Bone marrow aspirate smear:
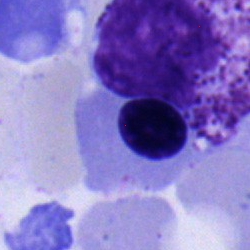 Specimen: bone marrow smear.
Cell type: nucleated red blood cell.